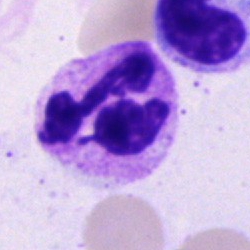Classification: neutrophil (segmented).